Bone marrow aspirate smear. Brightfield, 40× oil-immersion objective:
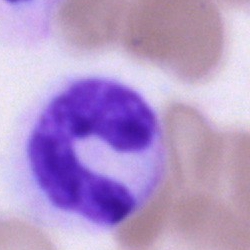

Morphological class = band neutrophil.